Brightfield microscopy, 40× oil immersion. Field centered on one cell. Bone marrow smear.
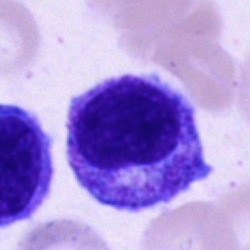
Q: What is shown here?
A: Myelocyte.